Pappenheim-stained; 40× oil immersion; bone marrow aspirate smear
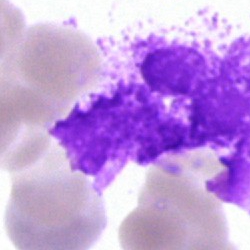
Morphology consistent with an artifact.